40× objective, oil immersion · 250×250 px · bone marrow aspirate smear — 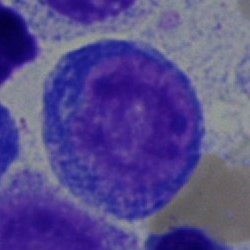Morphology → proerythroblast.